Bone marrow aspirate smear. Single-cell crop
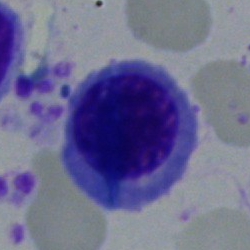

Erythroblast.